Bone marrow smear · brightfield, 40× oil-immersion objective: 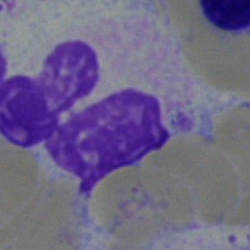

{"cell_type": "segmented neutrophil"}